Bone marrow aspirate smear · 250×250 px:
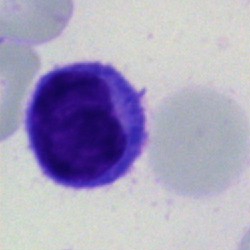

This is a lymphocyte.